Bone marrow smear.
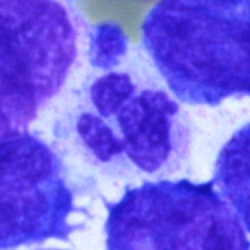

Morphological class: segmented neutrophil.